Bone marrow smear: 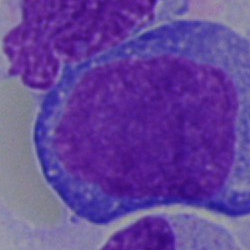

Cell — blast.